Peripheral blood film; Romanowsky stain — 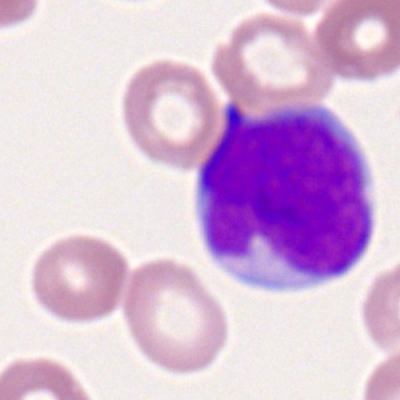

Classification: myeloid blast.